Peripheral blood film.
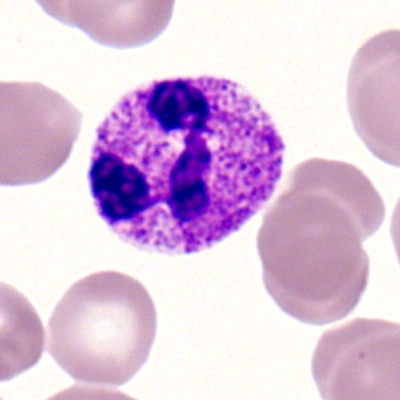 This is a neutrophil (segmented).